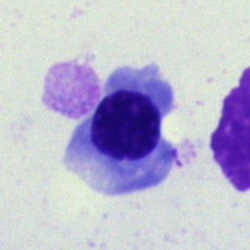
Specimen: bone marrow aspirate smear.
Cell: nucleated red cell.